MGG-stained; bone marrow smear
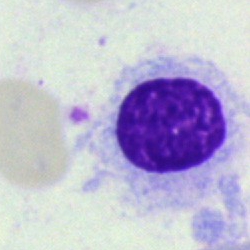 Showing a hairy cell.